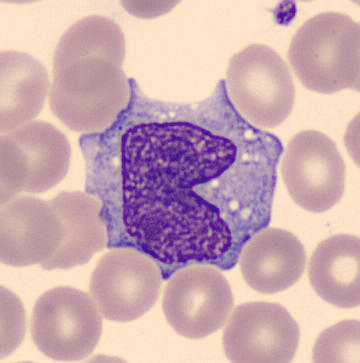 Showing a monocyte.
Peripheral blood film.